Bone marrow aspirate smear · brightfield, 40× oil-immersion objective.
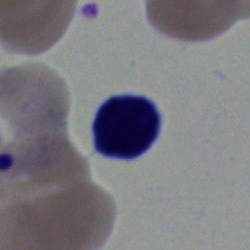 This is a lymphocyte.